Bone marrow aspirate smear.
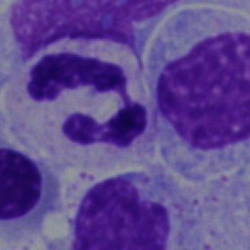
Morphology → neutrophil (segmented).